Bone marrow smear — 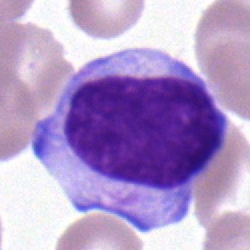
Cell at the center identified as a lymphocyte.